Brightfield, 40× oil-immersion objective; bone marrow smear: 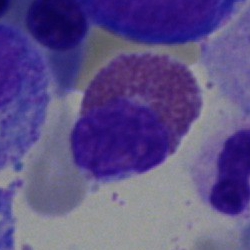 {"cell_type": "eosinophilic granulocyte", "lineage": "myeloid"}